Peripheral blood film; 400×400 px: 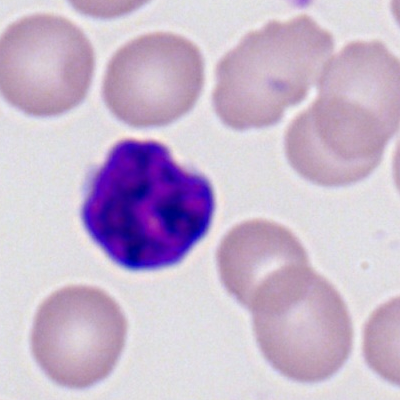 Cell = lymphocyte.